Peripheral blood film; Romanowsky stain.
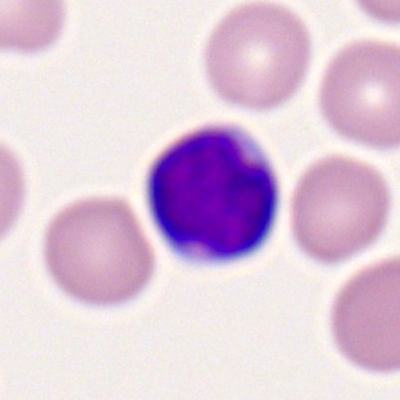
The cell shown is a myeloid blast.